40× objective, oil immersion. Bone marrow smear:
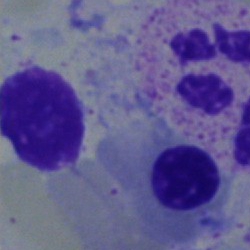

Impression — nucleated red blood cell.